Bone marrow aspirate smear. 250×250 px
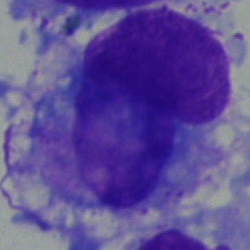
Specimen: bone marrow smear.
Cell type: monocyte.